May-Grünwald-Giemsa stain · bone marrow smear:
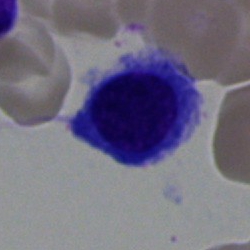 Specimen: bone marrow aspirate smear.
Cell: nucleated red cell.